Bone marrow aspirate smear — 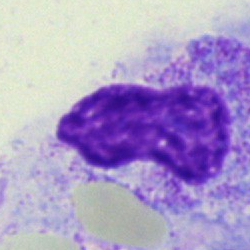 Showing a stab cell.